Peripheral blood smear — 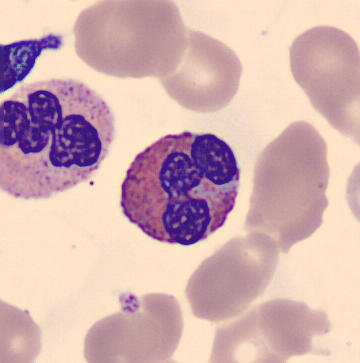
Cell type — eosinophil.